250 by 250 pixels. Pappenheim-stained. Bone marrow smear:
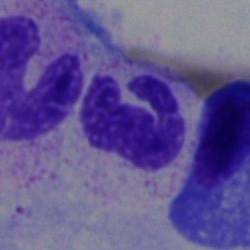
Cell: segmented neutrophil.